Bone marrow smear · 250×250.
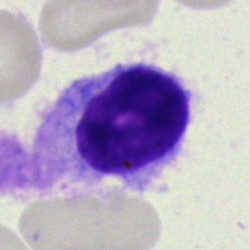Specimen: bone marrow aspirate smear.
Classification: hairy cell.
Lineage: lymphoid.